Image size 400×400; peripheral blood smear — 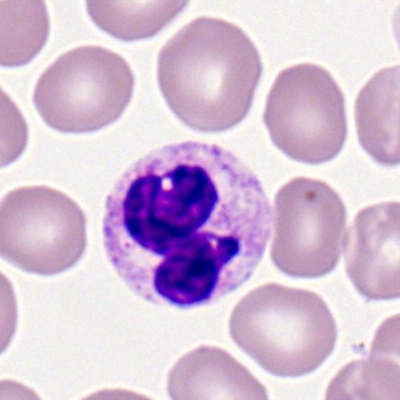 Cell type — segmented neutrophil.